Bone marrow aspirate smear: 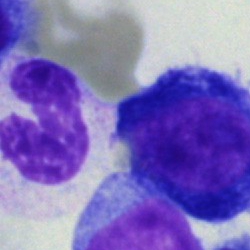Q: What is the morphological classification of this cell?
A: A pronormoblast.